Bone marrow aspirate smear
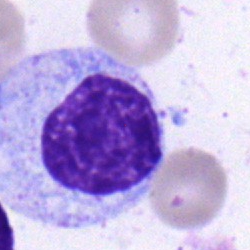
This is a myelocyte.